Bone marrow aspirate smear:
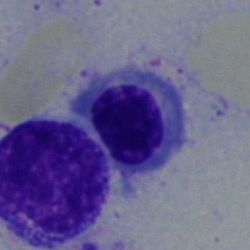Cell at the center identified as a normoblast.